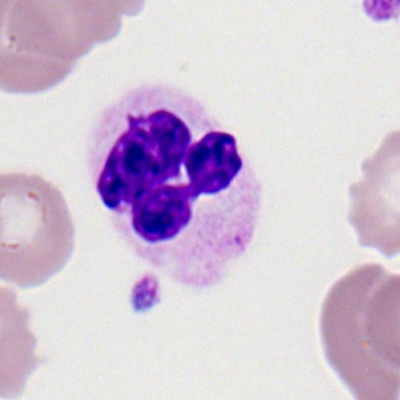
Q: What cell is this?
A: A neutrophil (segmented).